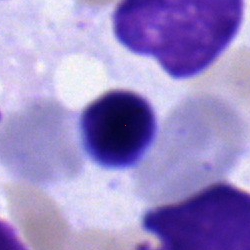The cell shown is a normoblast.